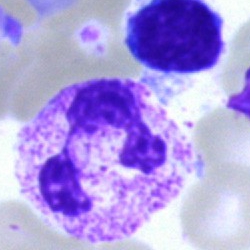Specimen: bone marrow smear.
Cell: segmented neutrophil.
Lineage: myeloid.